250×250 · bone marrow smear — 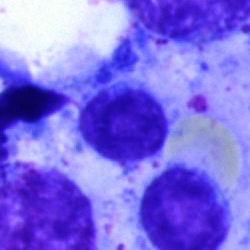Impression — lymphocyte.